Bone marrow aspirate smear · field centered on one cell:
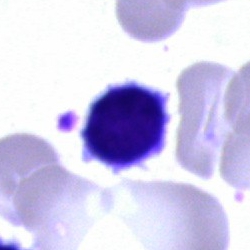

{"cell_type": "lymphocyte", "lineage": "lymphoid"}